Bone marrow aspirate smear.
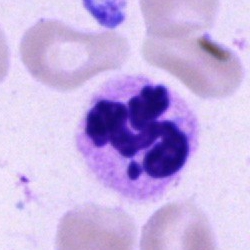The cell shown is a segmented neutrophil.